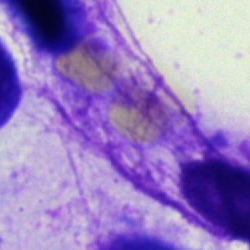 Morphology — artifact.